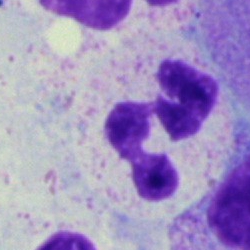Morphological class — segmented neutrophil.